Bone marrow smear — 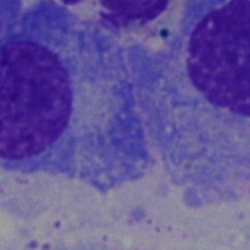Morphological class — plasmacyte.